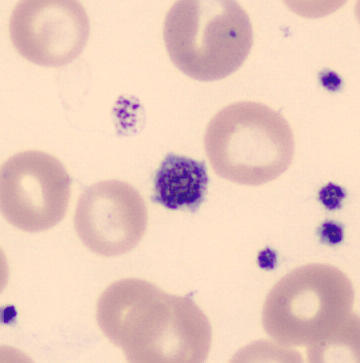
Q: What is shown here?
A: This is a platelet (thrombocyte).